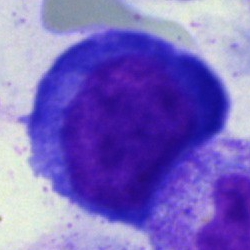
Morphology — pronormoblast.